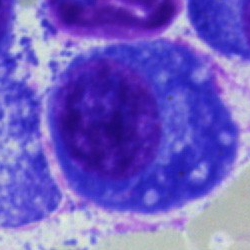
Q: Identify the cell.
A: This is a plasmacyte.